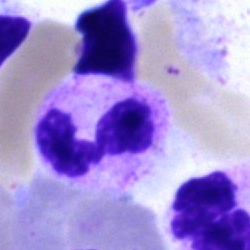Cell at the center identified as a polymorphonuclear neutrophil.